Bone marrow smear · cell of interest centered in the field — 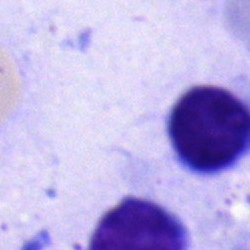Q: What is the morphological classification of this cell?
A: Lymphocyte.